Bone marrow smear.
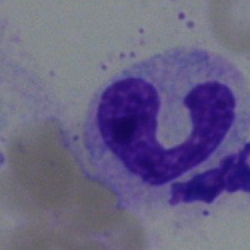 Q: What is shown here?
A: Neutrophil (band).